Peripheral blood smear
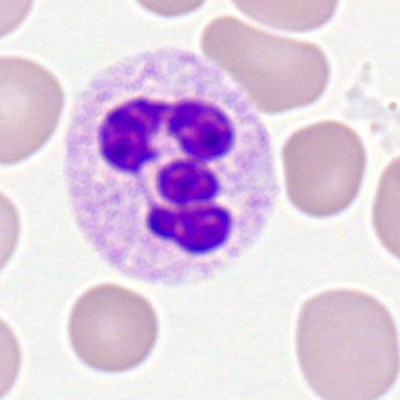Morphological class: segmented neutrophil.